250×250. Bone marrow smear
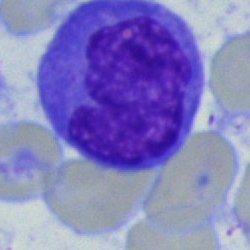The cell type is monocyte.